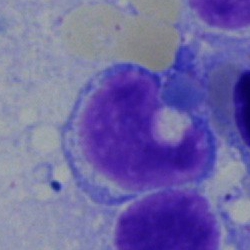Morphological class — lymphocyte.